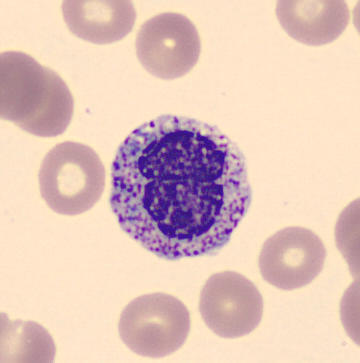

A metamyelocyte on a peripheral blood smear.